Bone marrow smear · May-Grünwald-Giemsa stain
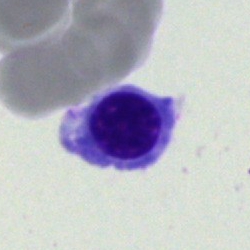Q: Identify the cell.
A: Normoblast.